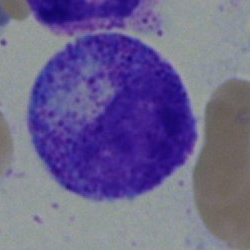The cell type is myelocyte.